Bone marrow aspirate smear · cell of interest centered in the field:
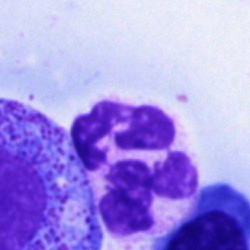

The morphological class is polymorphonuclear neutrophil.